Bone marrow smear: 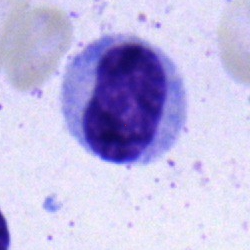

A metamyelocyte.